40× objective, oil immersion; bone marrow aspirate smear: 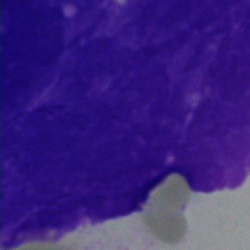Impression → artifact.